Brightfield microscopy, 40× oil immersion; bone marrow smear; field centered on one cell — 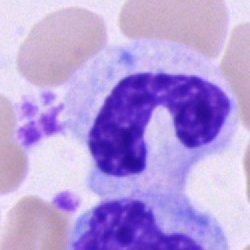

{"cell_type": "stab cell"}